Bone marrow aspirate smear
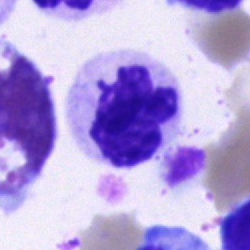

The cell shown is a neutrophil (segmented).